Bone marrow aspirate smear
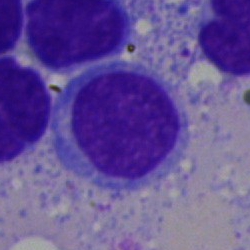
This is a lymphocyte.